Romanowsky-type stain · peripheral blood smear · 400 by 400 pixels — 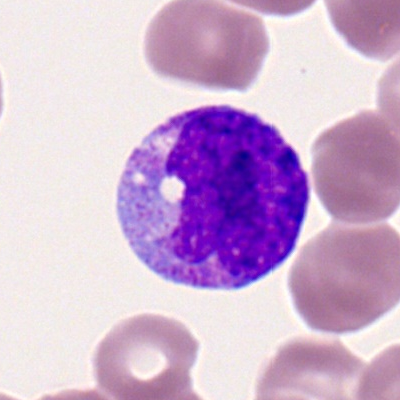

Specimen: peripheral blood smear.
Morphological class: monocyte.
Lineage: myeloid.